Brightfield microscopy, 40× oil immersion · bone marrow smear.
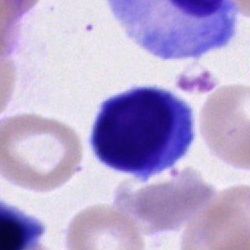Q: What cell is this?
A: It is a lymphocyte.